Bone marrow aspirate smear; 40× oil immersion; single-cell crop — 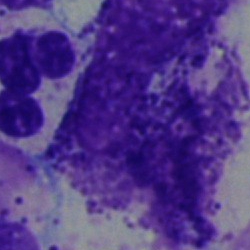 Morphology consistent with a cell not matching the other categories.